Bone marrow aspirate smear
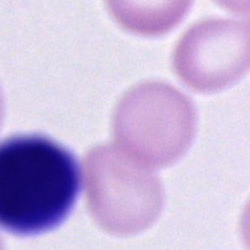Morphology — unidentifiable cell.